250×250 px. Bone marrow aspirate smear. Cell of interest centered in the field — 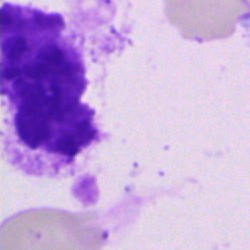This is an artifact.